Bone marrow smear:
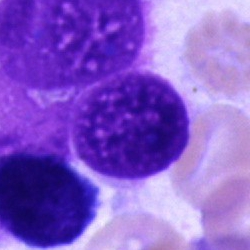

Specimen: bone marrow smear.
Cell: unidentifiable cell.